Bone marrow aspirate smear.
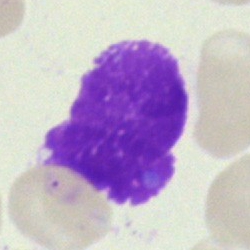 Morphological class: artifact.